Bone marrow smear. May-Grünwald-Giemsa stain. Cell of interest centered in the field
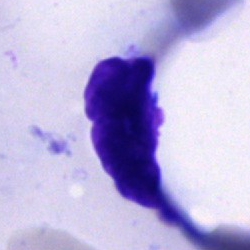

The cell is artefact.